Bone marrow smear.
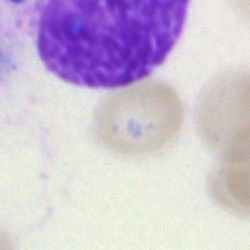 Morphology consistent with a myelocyte.